Bone marrow aspirate smear — 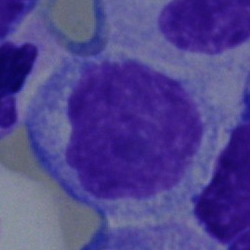The cell shown is a blast.